Bone marrow smear — 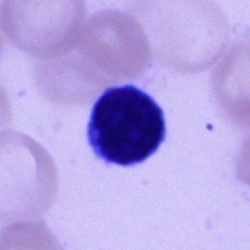 Morphological class: lymphocyte.